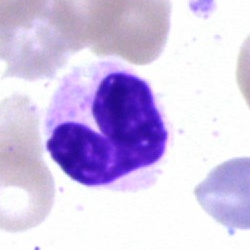 Q: Which cell type is shown here?
A: A neutrophil (band).